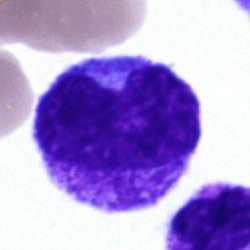Morphology consistent with a metamyelocyte.